400×400 · peripheral blood film.
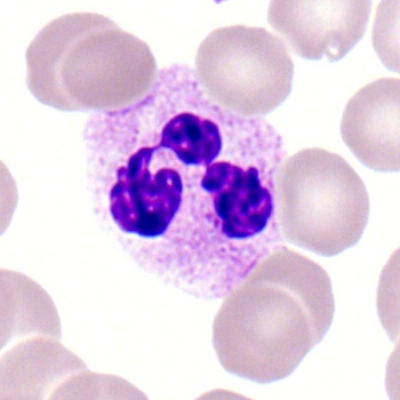
This is a polymorphonuclear neutrophil.